Bone marrow aspirate smear.
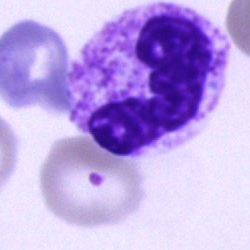 Cell type: polymorphonuclear neutrophil.